Bone marrow smear.
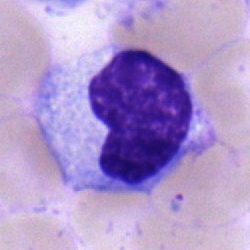

Cell = neutrophil (band).